Peripheral blood film.
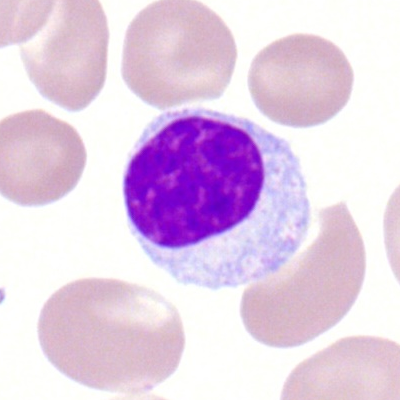
Morphology consistent with a lymphocyte.